May-Grünwald-Giemsa stain; bone marrow smear; 250×250 px:
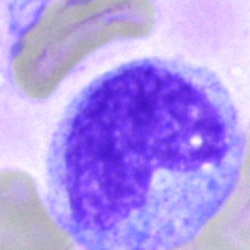

Specimen: bone marrow smear.
Classification: metamyelocyte.